Peripheral blood smear
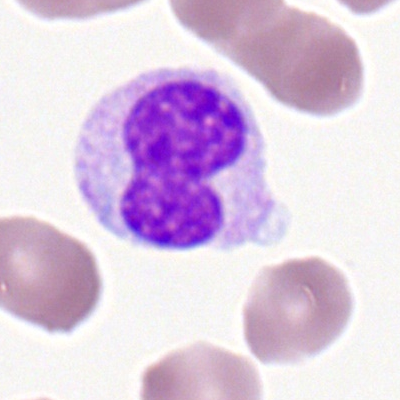 Cell — monocyte.